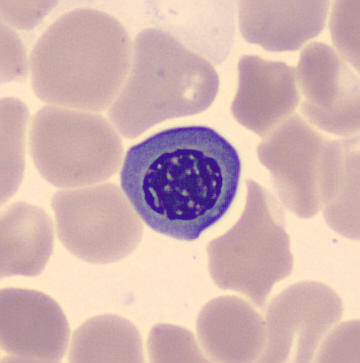 Image: Peripheral blood film. Cell: nucleated red cell.